250×250 px · bone marrow smear.
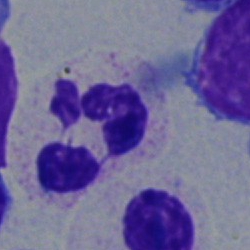

Q: What is shown here?
A: Neutrophil (segmented).